Bone marrow smear:
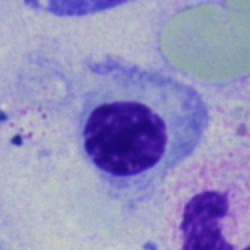Morphology consistent with a normoblast.